Bone marrow smear:
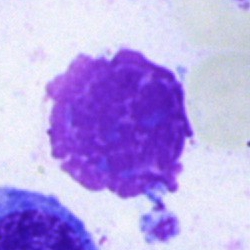Cell type = artefact.